Peripheral blood smear. Romanowsky stain. 100× oil immersion, 14.14 px/µm: 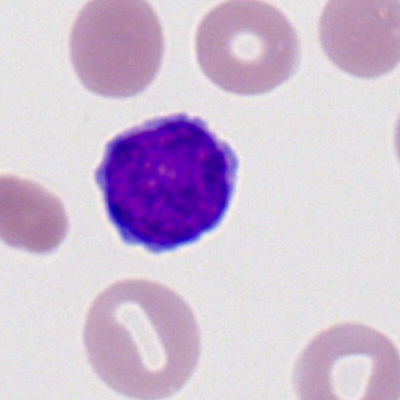 Typical lymphocyte.